Peripheral blood film · Romanowsky-stained — 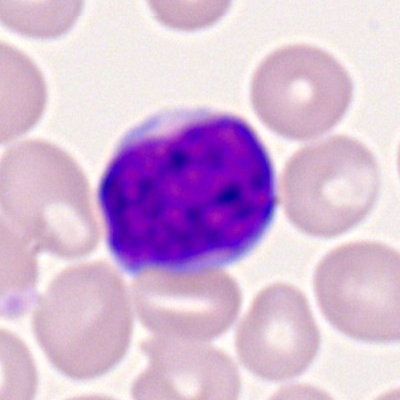 Specimen: peripheral blood film.
Cell type: polymorphonuclear neutrophil.
Lineage: myeloid.